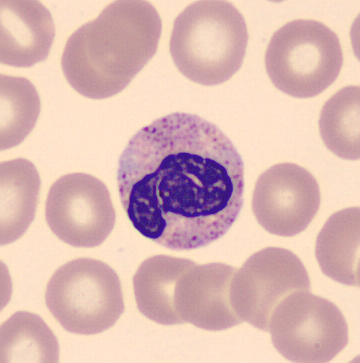

Morphology — stab cell.